Bone marrow aspirate smear:
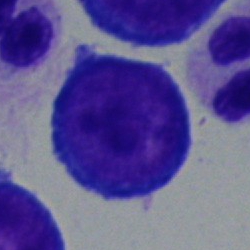
This is a pronormoblast.